Bone marrow smear: 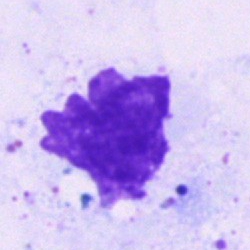
{"cell_type": "artefact"}